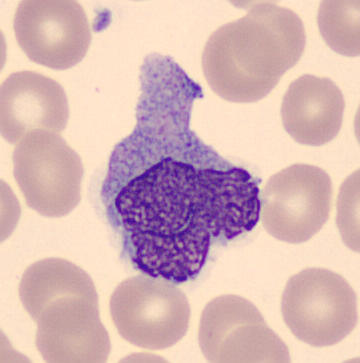
Q: What cell is this?
A: Monocyte. Image: Peripheral blood smear.